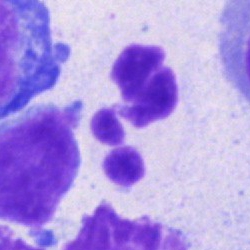
Bone marrow smear showing a neutrophil (segmented).